May-Grünwald-Giemsa stain. Bone marrow aspirate smear. Field centered on one cell
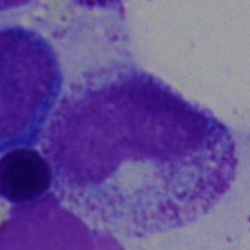

Metamyelocyte.